40× oil immersion; 250×250; bone marrow smear.
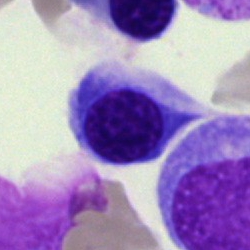 Normoblast.